Bone marrow aspirate smear — 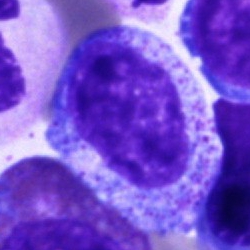
Cell type — progranulocyte.